Bone marrow aspirate smear; 40× oil immersion
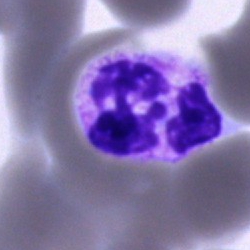 Morphology → neutrophil (segmented).